Single-cell crop; brightfield microscopy, 40× oil immersion; bone marrow aspirate smear: 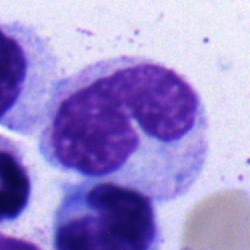 Band-form neutrophil.